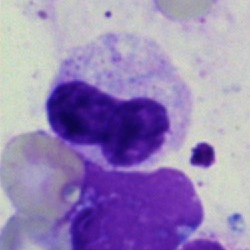Cell = neutrophil (band).